Brightfield, 100× oil-immersion objective. Peripheral blood smear. Image size 400×400
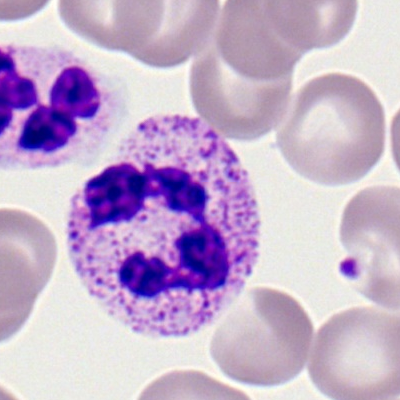

A neutrophil (segmented).